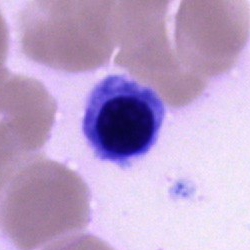
Specimen: bone marrow smear.
Morphological class: erythroblast.
Lineage: erythroid.